Bone marrow smear:
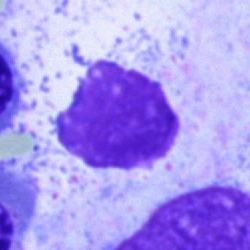

Morphology → artefact.